40× oil immersion; bone marrow aspirate smear; field centered on one cell.
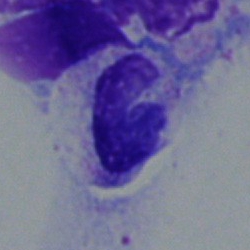Morphology consistent with a band neutrophil.